Bone marrow aspirate smear
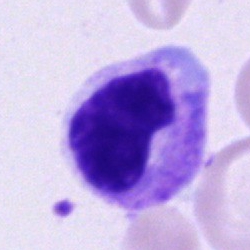
A metamyelocyte.